MGG-stained; bone marrow smear — 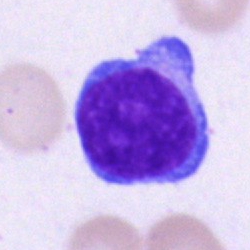
A lymphocyte.